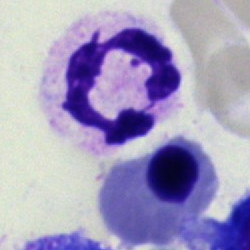
Classification = polymorphonuclear neutrophil.